Bone marrow smear: 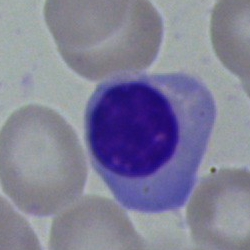
Q: Identify the cell.
A: A nucleated red blood cell.